Bone marrow aspirate smear
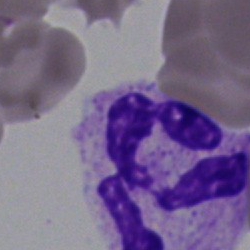 The morphological class is neutrophil (segmented).